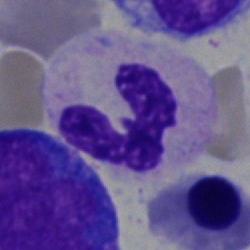Cell = polymorphonuclear neutrophil.